Bone marrow smear:
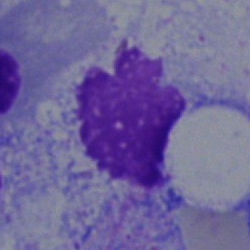
Showing an artifact.